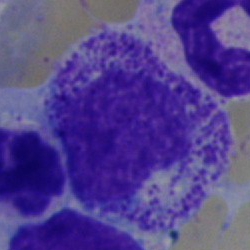

Morphological class: myelocyte.